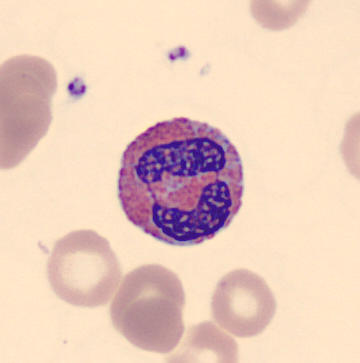
Cell type: eosinophil.

Preparation: MGG-stained · peripheral blood smear · 360×363.